Bone marrow smear · 40× objective, oil immersion: 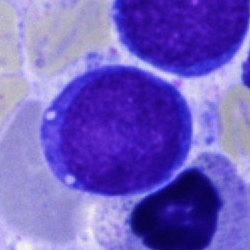Specimen: bone marrow aspirate smear.
Classification: blast.